Bone marrow smear · 40× oil immersion: 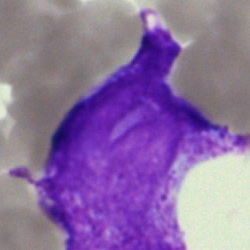
Morphological class = blast.